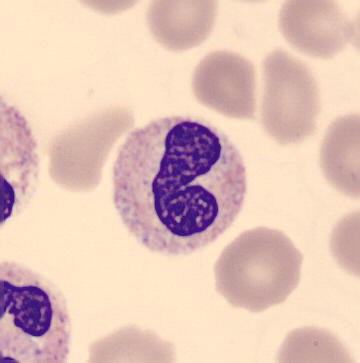

Showing a band-form neutrophil.